Cell of interest centered in the field; bone marrow smear; May-Grünwald-Giemsa/Pappenheim stain
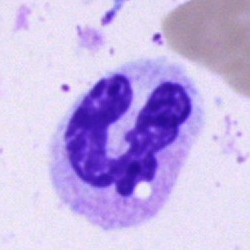
This is a neutrophil (segmented).